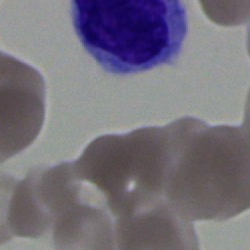 Specimen: bone marrow smear.
Morphological class: lymphocyte.
Lineage: lymphoid.